Bone marrow smear — 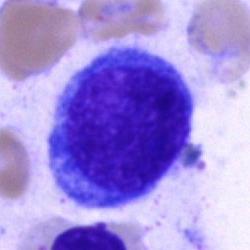Q: What is the morphological classification of this cell?
A: A blast.